Bone marrow smear:
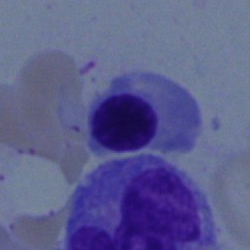Showing a nucleated red cell.